Bone marrow smear: 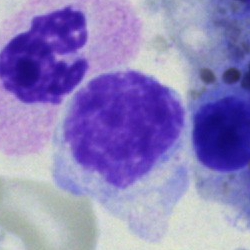The cell shown is a neutrophil (segmented).